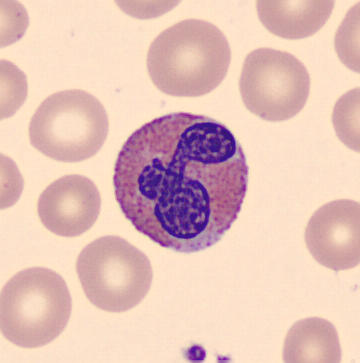

Specimen: peripheral blood smear.
Classification: eosinophil.
Lineage: myeloid.